Peripheral blood smear: 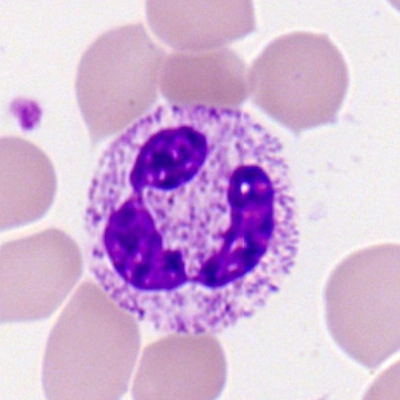
Cell type — neutrophil (segmented).